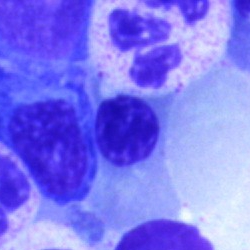 {"cell_type": "nucleated red cell", "lineage": "erythroid"}